Image size 250×250; bone marrow aspirate smear
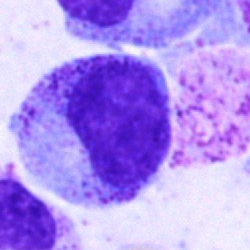 Cell at the center identified as a myelocyte.